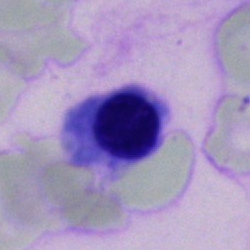 Specimen: bone marrow aspirate smear.
Classification: erythroblast.
Lineage: erythroid.